Bone marrow smear · cropped around one cell — 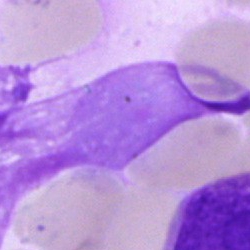
This is an artifact.